Peripheral blood film; CellaVision DM96; MGG stain.
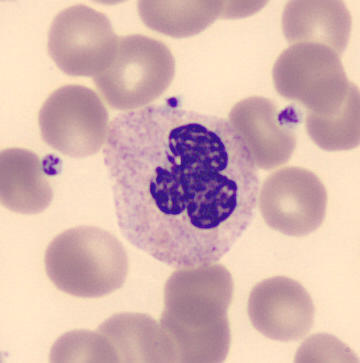
Neutrophil (segmented).